Bone marrow smear
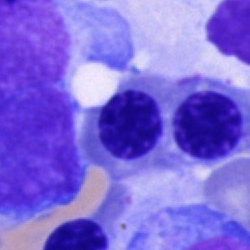 Cell at the center identified as a normoblast.